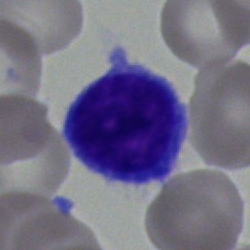

Impression → lymphocyte.